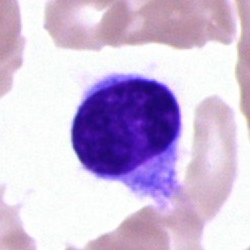
Q: What is shown here?
A: This is a hairy cell.